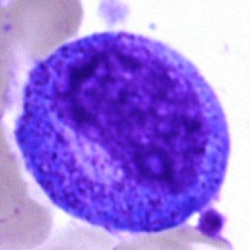 Morphological class = progranulocyte.